250×250; single-cell crop; bone marrow aspirate smear
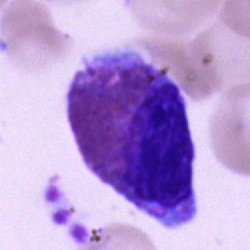

Showing an eosinophil.